May-Grünwald-Giemsa stain. Bone marrow smear: 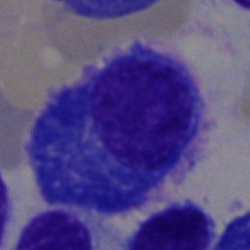
Plasma cell.